Bone marrow aspirate smear.
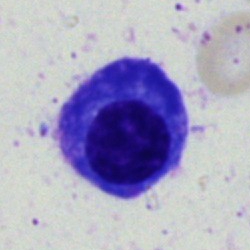 Specimen: bone marrow aspirate smear.
Morphological class: plasmacyte.